Peripheral blood film:
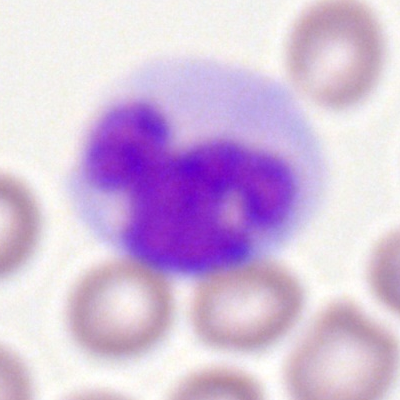

The classification is monocyte.